M8 digital microscope (Precipoint), 100× oil immersion · peripheral blood smear.
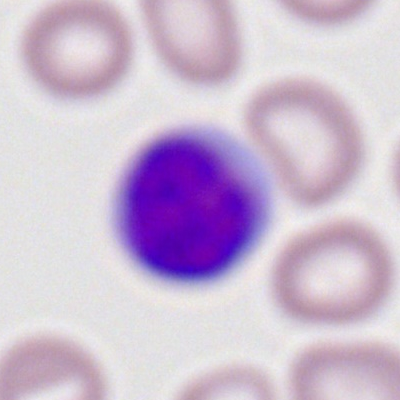 The classification is lymphocyte.